Bone marrow smear — 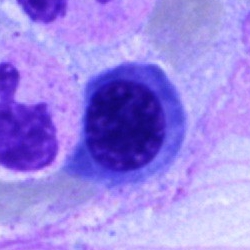

Morphology consistent with a nucleated red blood cell.